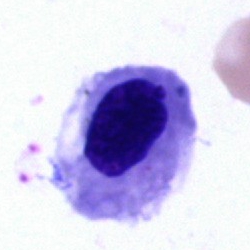Specimen: bone marrow aspirate smear.
Cell: nucleated red blood cell.
Lineage: erythroid.